Image size 360×363; peripheral blood smear
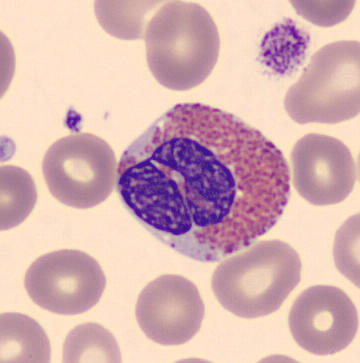 The cell shown is an eosinophilic granulocyte.